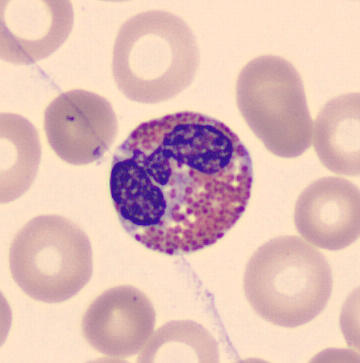
The cell shown is an eosinophil.